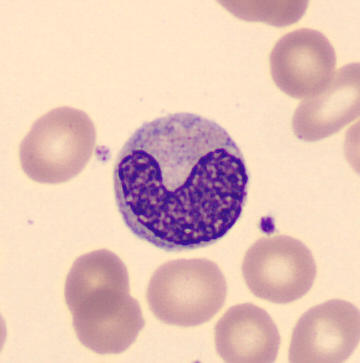Cell type — metamyelocyte.